Bone marrow smear. Brightfield, 40× oil-immersion objective. Cell of interest centered in the field — 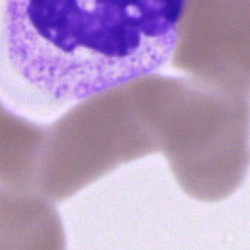
Impression → polymorphonuclear neutrophil.